Bone marrow smear
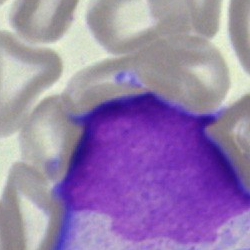 A blast cell.